Bone marrow smear; 40× objective, oil immersion; Pappenheim-stained
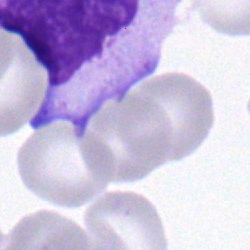 Specimen: bone marrow smear.
Cell type: lymphocyte.